40× objective, oil immersion · bone marrow smear:
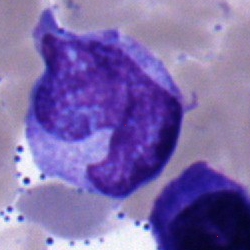Cell: monocyte.